250 by 250 pixels; cropped around one cell; bone marrow aspirate smear: 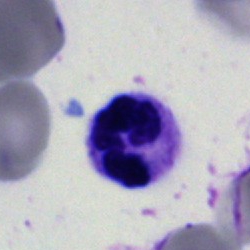

This is a segmented neutrophil.